250×250. Bone marrow smear. Field centered on one cell — 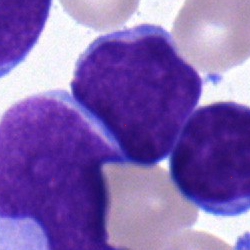
Specimen: bone marrow smear.
Morphological class: blast.